Peripheral blood smear — 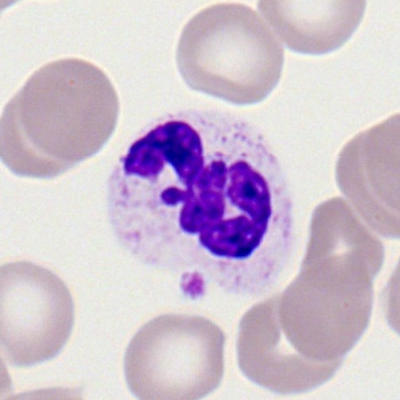

Specimen: peripheral blood film.
Cell: polymorphonuclear neutrophil.
Lineage: myeloid.